Bone marrow smear. 250 by 250 pixels
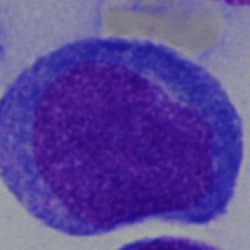
Q: Which cell type is shown here?
A: It is a blast.